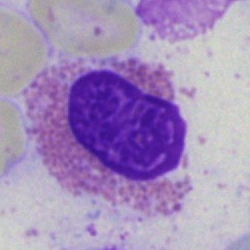Bone marrow smear showing an eosinophilic granulocyte.